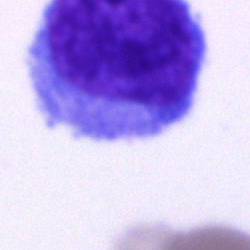
Specimen: bone marrow smear.
Cell: blast cell.